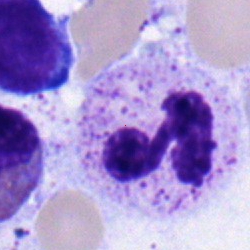

Q: What is the morphological classification of this cell?
A: It is a neutrophil (segmented).